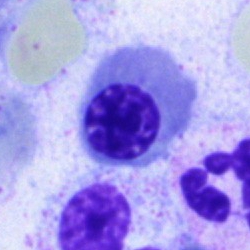 Q: What cell is this?
A: This is a nucleated red blood cell.